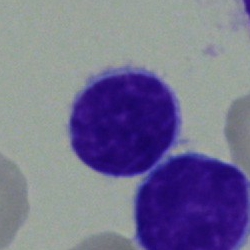
Morphological class = lymphocyte.